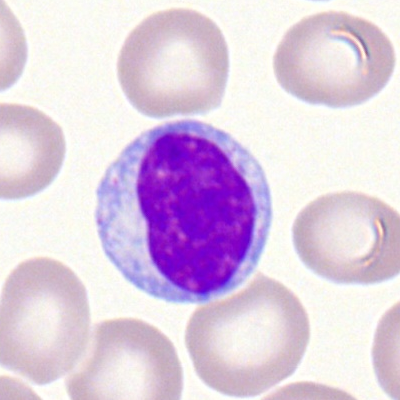

Single-cell crop from a peripheral blood smear: typical lymphocyte.